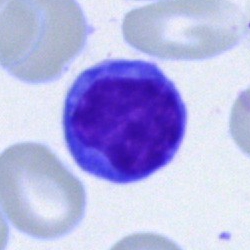

The cell is lymphocyte.